Bone marrow aspirate smear. Pappenheim-stained: 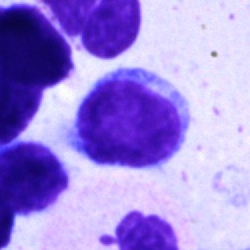Impression → lymphocyte.